Pappenheim-stained; bone marrow smear; single-cell crop: 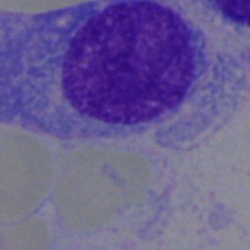Q: What type of cell is this?
A: This is a plasma cell.